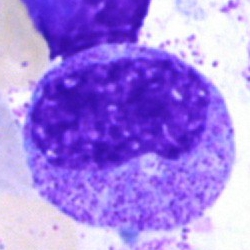

Classification — metamyelocyte.